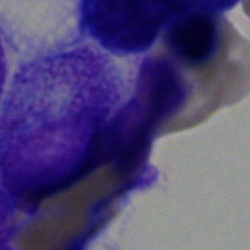Morphology consistent with an artefact.